Bone marrow smear
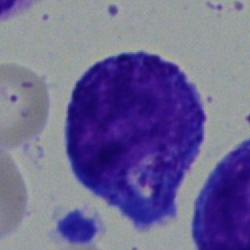
Cell at the center identified as a progranulocyte.